Peripheral blood smear:
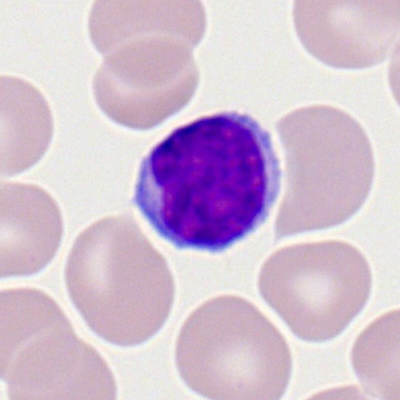

Cell — lymphocyte.